Bone marrow smear — 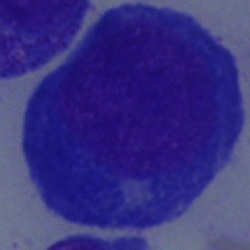
Q: What is the morphological classification of this cell?
A: This is a proerythroblast.